Bone marrow aspirate smear: 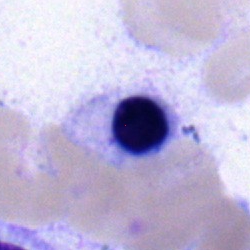This is a nucleated red cell.